Bone marrow aspirate smear.
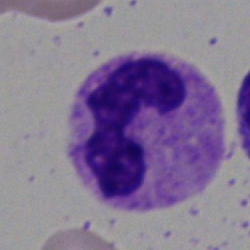 Specimen: bone marrow smear.
Classification: segmented neutrophil.
Lineage: myeloid.